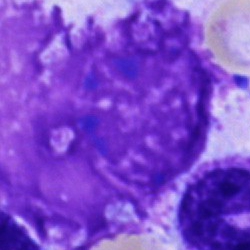Cell: artefact.